Bone marrow smear; 40× objective, oil immersion
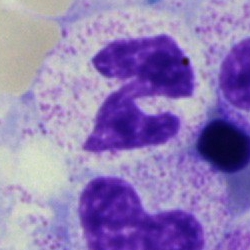
The cell shown is a segmented neutrophil.